Bone marrow smear.
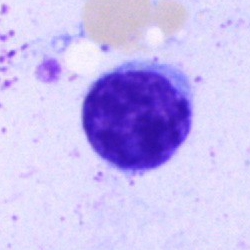

Classification = lymphocyte.